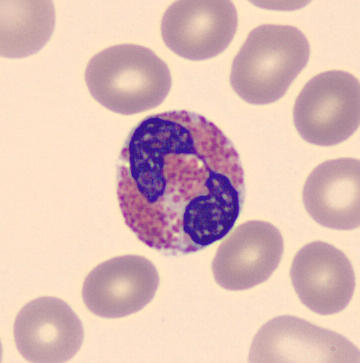Morphological class — eosinophil.
Acquisition: Peripheral blood film.